Bone marrow aspirate smear: 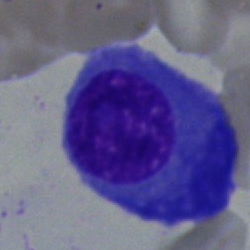
Q: Which cell type is shown here?
A: This is a plasmacyte.